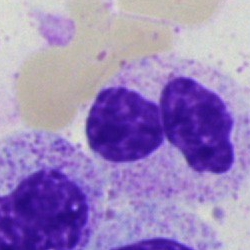

Morphology → polymorphonuclear neutrophil.